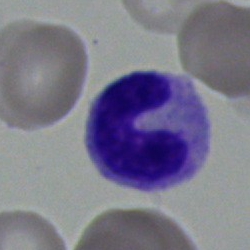
A neutrophil (band).